Brightfield microscopy, 40× oil immersion; single-cell crop; bone marrow smear: 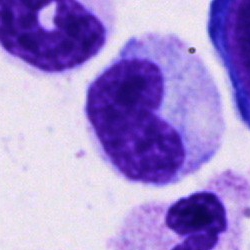

Impression → metamyelocyte.